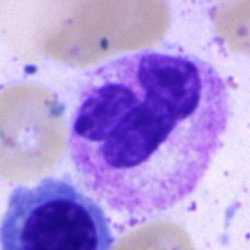

Impression → neutrophil (segmented).